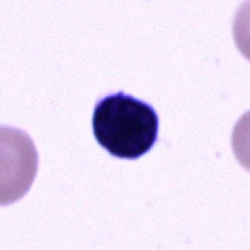

The classification is artefact.